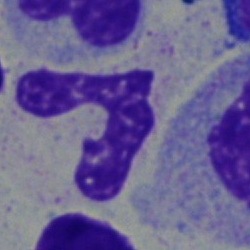

This is a polymorphonuclear neutrophil.